Bone marrow aspirate smear · 40× oil immersion
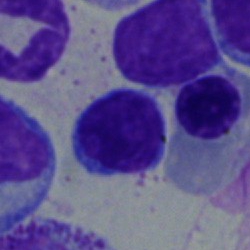This is a lymphocyte.